Bone marrow smear · single-cell crop — 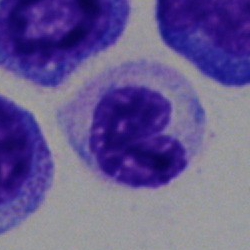 Showing a segmented neutrophil.